May-Grünwald-Giemsa stain · 40× oil immersion · bone marrow aspirate smear
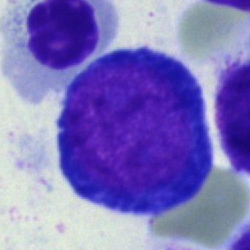 Showing a pronormoblast.